Bone marrow aspirate smear
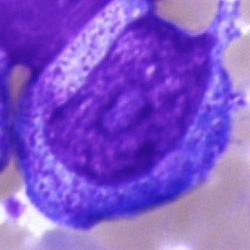

Cell — progranulocyte.